Bone marrow smear — 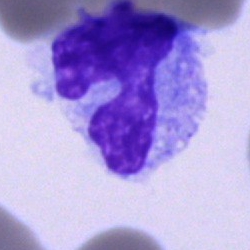 The cell is monocyte.